Bone marrow aspirate smear: 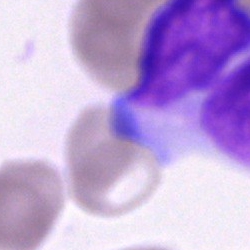 Q: What is shown here?
A: This is a blast.